40× objective, oil immersion; bone marrow aspirate smear.
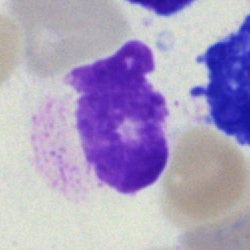

Q: What is shown here?
A: This is an artefact.